400×400. Peripheral blood film: 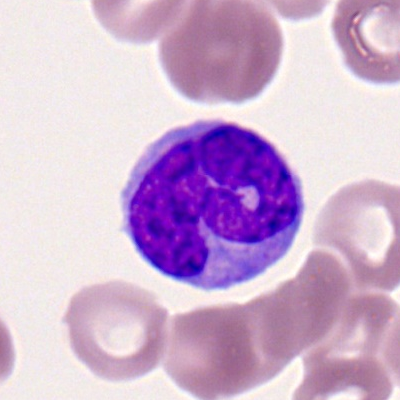

The cell shown is a monocyte.